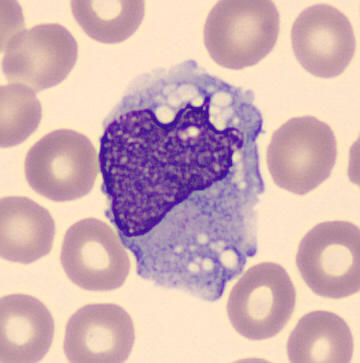 Acquisition: May Grünwald-Giemsa stain; peripheral blood film. A monocyte.